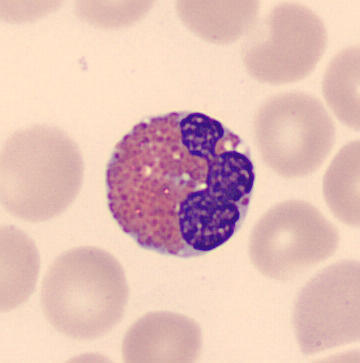 Showing an eosinophil. Peripheral blood film.